Peripheral blood film.
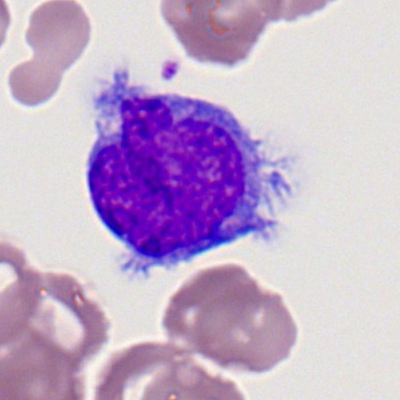
Q: What is shown here?
A: Monocyte.